Bone marrow smear.
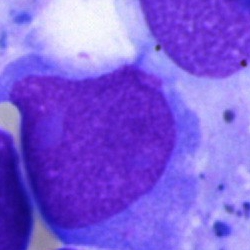The cell type is blast cell.